Romanowsky-type stain. Peripheral blood smear
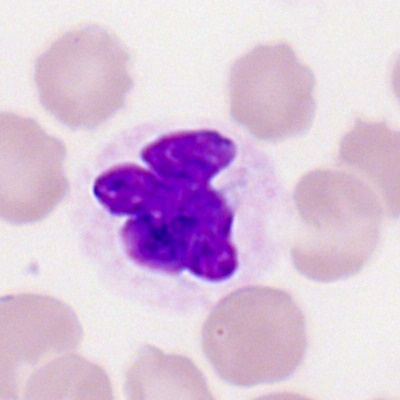Cell = segmented neutrophil.